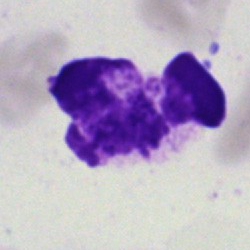

Specimen: bone marrow aspirate smear.
Classification: artefact.